250×250 px; bone marrow aspirate smear; 40× oil immersion:
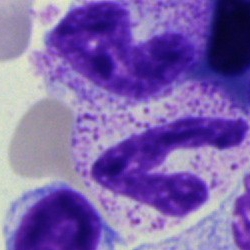
Showing a polymorphonuclear neutrophil.